Bone marrow aspirate smear: 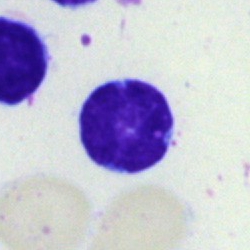
Q: What cell is this?
A: This is a lymphocyte.